Bone marrow aspirate smear.
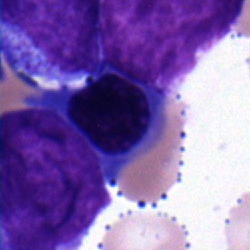The cell shown is an erythroblast.